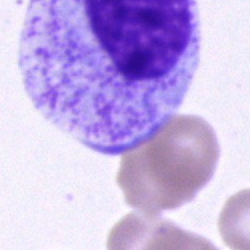
Promyelocyte.